Bone marrow smear:
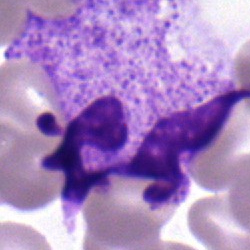
The cell type is polymorphonuclear neutrophil.